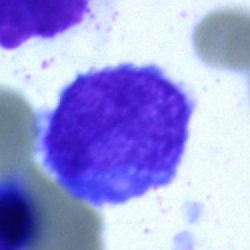A blast cell on a bone marrow smear.